Bone marrow aspirate smear. Image size 250×250: 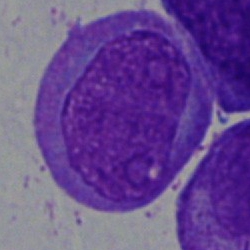 Cell — blast.